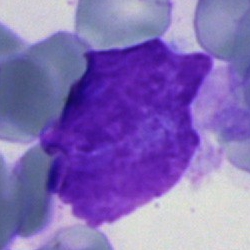
{"cell_type": "blast"}